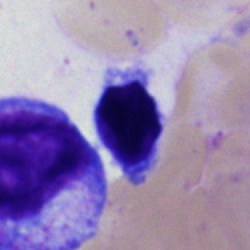 Single-cell crop from a bone marrow smear: artefact.